Cell of interest centered in the field. Peripheral blood smear:
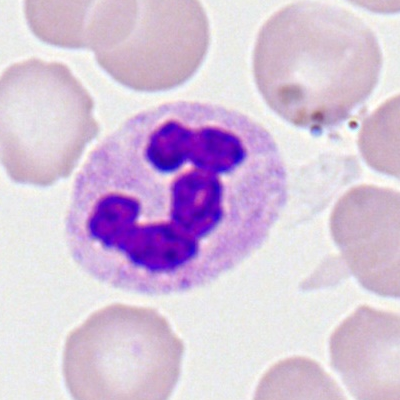
Cell at the center identified as a neutrophil (segmented).